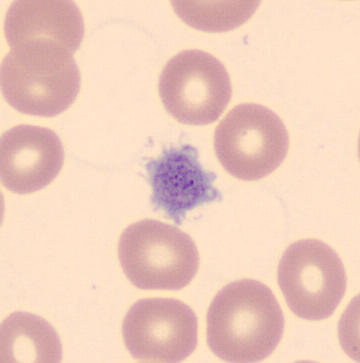
Showing a platelet (thrombocyte).